Bone marrow aspirate smear; brightfield microscopy, 40× oil immersion: 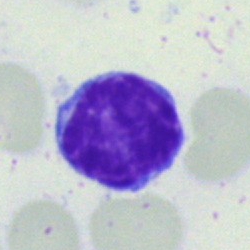 Cell at the center identified as a lymphocyte.